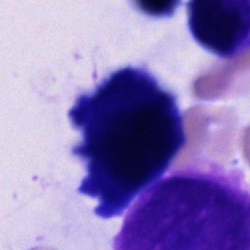
Showing an unidentifiable cell.